Bone marrow aspirate smear · brightfield microscopy, 40× oil immersion · MGG-stained
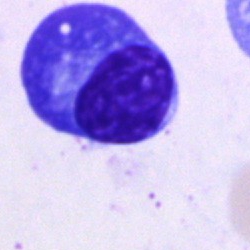 Q: What type of cell is this?
A: It is a plasmacyte.